Bone marrow smear
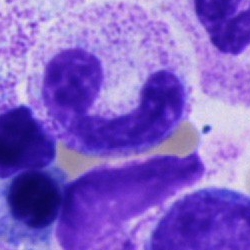

Cell at the center identified as a band neutrophil.